Pappenheim-stained; bone marrow smear: 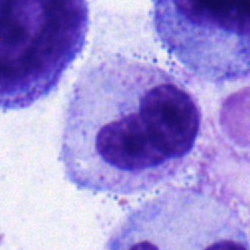

This is a metamyelocyte.